Bone marrow smear — 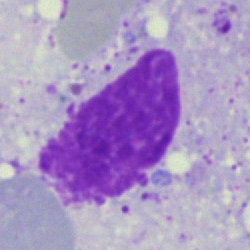

Cell at the center identified as an artifact.